Bone marrow aspirate smear. 250×250:
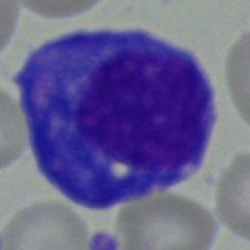The cell shown is a plasmacyte.